Bone marrow aspirate smear.
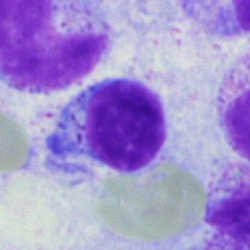This is a lymphocyte.